Bone marrow aspirate smear · Pappenheim-stained · 250×250 px:
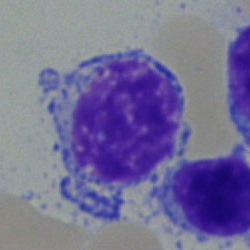 Showing a lymphocyte.